Bone marrow aspirate smear; May-Grünwald-Giemsa/Pappenheim stain — 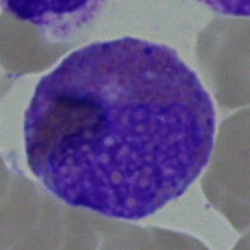

Q: What is the morphological classification of this cell?
A: This is an eosinophilic granulocyte.